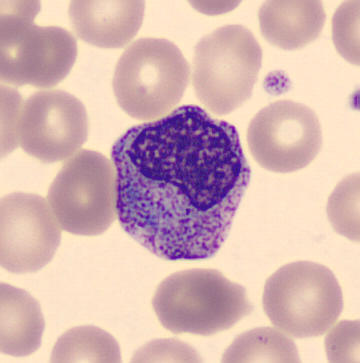

The morphological class is metamyelocyte. Imaged on a CellaVision DM96 analyser; peripheral blood film.